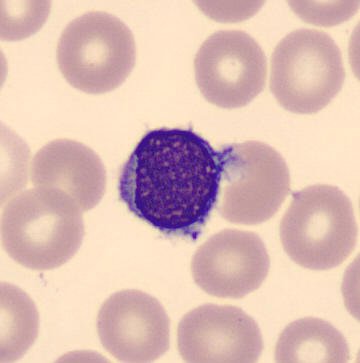

Showing a lymphocyte.

Image: Peripheral blood smear.